250×250. Bone marrow aspirate smear
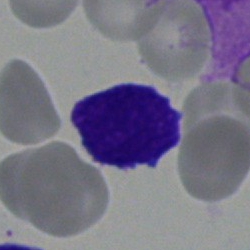
Specimen: bone marrow smear.
Morphological class: lymphocyte.